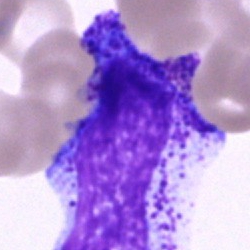Morphological class = progranulocyte.